Bone marrow smear · brightfield microscopy, 40× oil immersion
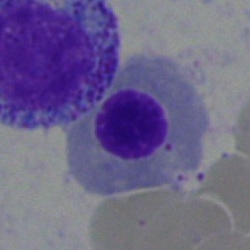 Showing a nucleated red cell.